250×250. Field centered on one cell. Bone marrow smear — 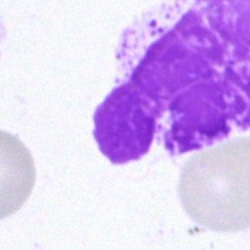

This is an artefact.